Bone marrow smear
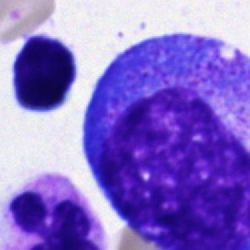Q: Which cell type is shown here?
A: A promyelocyte.